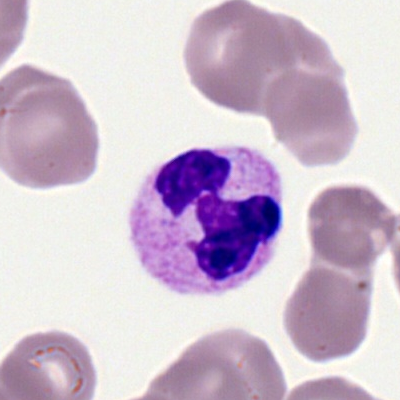The cell shown is a neutrophil (segmented).